40× oil immersion. Cell of interest centered in the field. Bone marrow smear
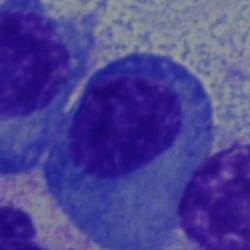

Morphology consistent with a plasma cell.